Bone marrow aspirate smear.
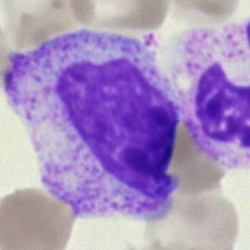
Morphological class — myelocyte.